Brightfield, 40× oil-immersion objective; bone marrow smear: 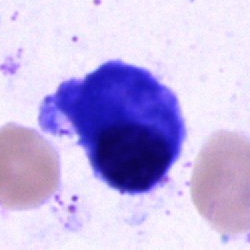

Q: What cell is this?
A: A plasma cell.